Bone marrow aspirate smear — 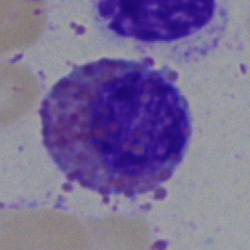An eosinophil.